Bone marrow aspirate smear.
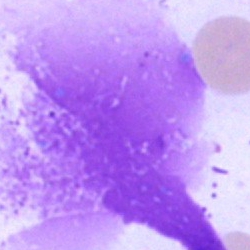
Classification: artifact.